Bone marrow aspirate smear — 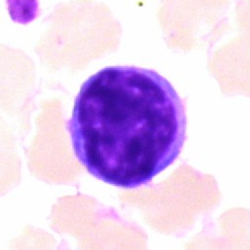

Morphology consistent with a lymphocyte.